Bone marrow smear:
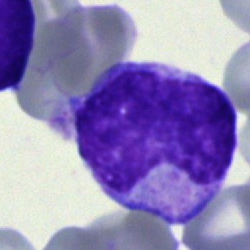
{"cell_type": "monocyte", "lineage": "myeloid"}